Bone marrow smear:
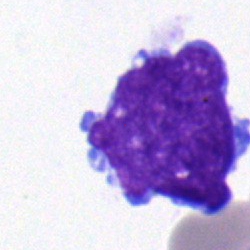 A blast.